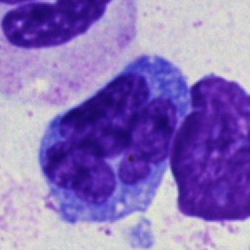

Single-cell crop from a bone marrow smear: monocyte.